Peripheral blood film
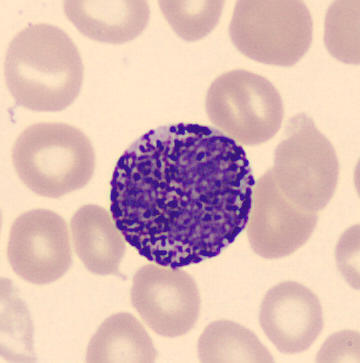Specimen: peripheral blood film.
Cell: basophil.
Lineage: myeloid.